Bone marrow aspirate smear · 250×250: 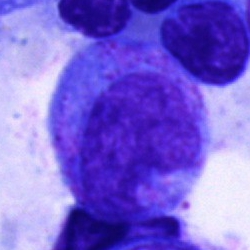

Q: Which cell type is shown here?
A: This is a promyelocyte.